Cropped around one cell; brightfield, 40× oil-immersion objective; bone marrow aspirate smear.
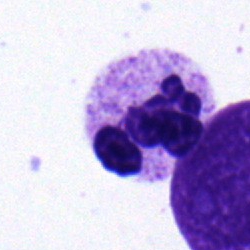
Cell type: neutrophil (segmented).